May-Grünwald-Giemsa/Pappenheim stain · bone marrow aspirate smear — 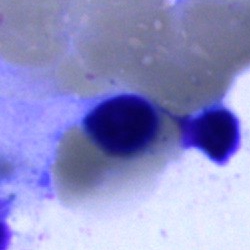

Specimen: bone marrow smear.
Cell type: nucleated red cell.
Lineage: erythroid.